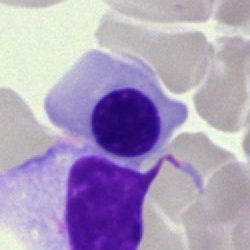 The cell type is normoblast.